Bone marrow smear — 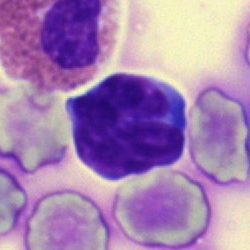 Morphology consistent with a lymphocyte.